Image size 250×250. Bone marrow aspirate smear — 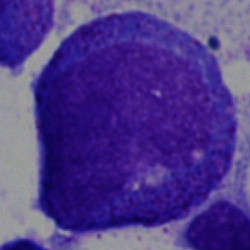

Q: What cell is this?
A: A promyelocyte.